Bone marrow smear. Brightfield, 40× oil-immersion objective:
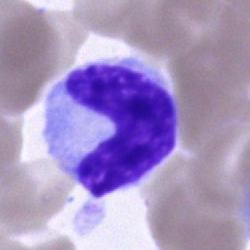 {"cell_type": "band neutrophil"}